Cropped around one cell; bone marrow smear — 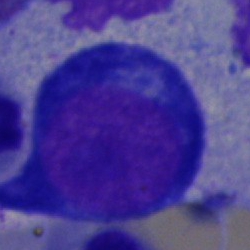

Q: What is shown here?
A: A pronormoblast.